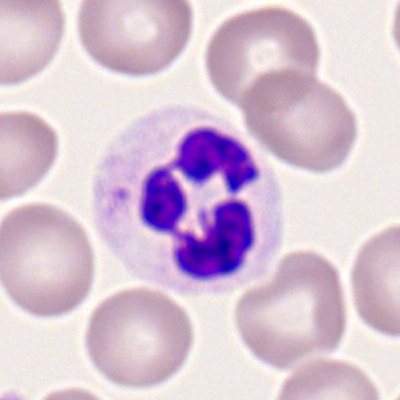
Cell — neutrophil (segmented).